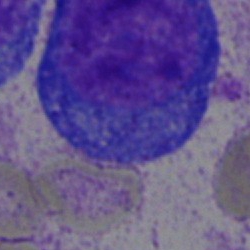 Showing a proerythroblast.